100× objective, oil immersion · peripheral blood smear · cropped around one cell:
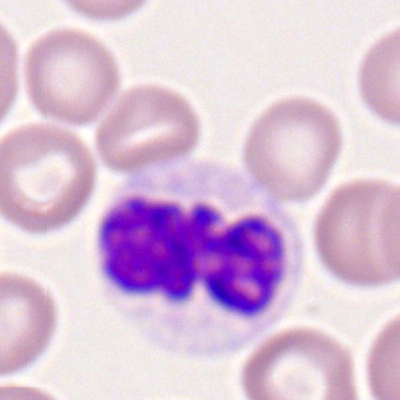
The cell shown is a neutrophil (segmented).